Bone marrow aspirate smear:
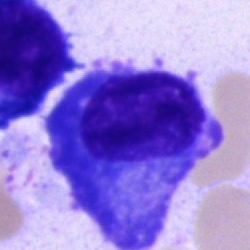

Morphology → plasma cell.